Bone marrow aspirate smear — 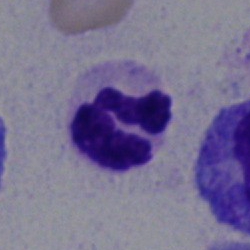
This is a polymorphonuclear neutrophil.